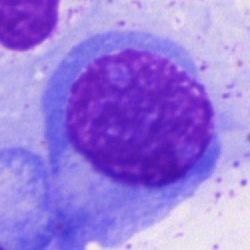Cell type: plasmacyte.